Bone marrow aspirate smear:
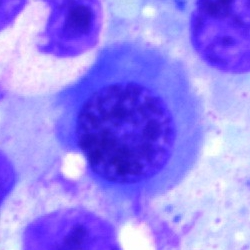Morphology — nucleated red cell.